Peripheral blood film.
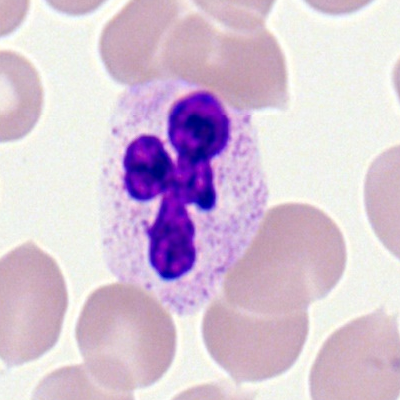

The cell shown is a polymorphonuclear neutrophil.